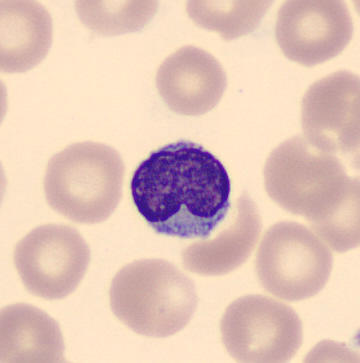Cell: lymphocyte. Preparation: Peripheral blood smear.